Bone marrow smear:
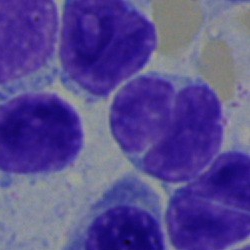Q: What is shown here?
A: It is a lymphocyte.